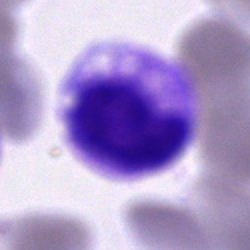 The classification is artefact.